Bone marrow aspirate smear.
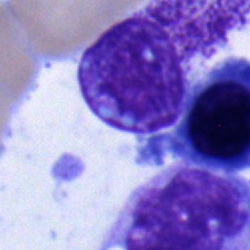
A nucleated red blood cell.